Bone marrow aspirate smear: 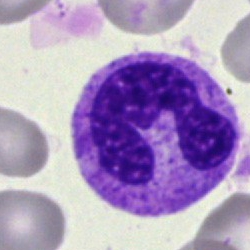 {"cell_type": "neutrophil (segmented)", "lineage": "myeloid"}